Bone marrow aspirate smear · cell of interest centered in the field — 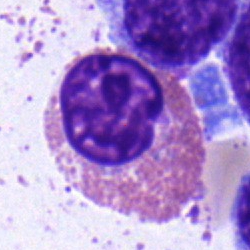 Cell at the center identified as an eosinophil.